Bone marrow aspirate smear: 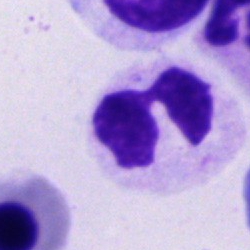 Cell at the center identified as a polymorphonuclear neutrophil.